Peripheral blood smear — 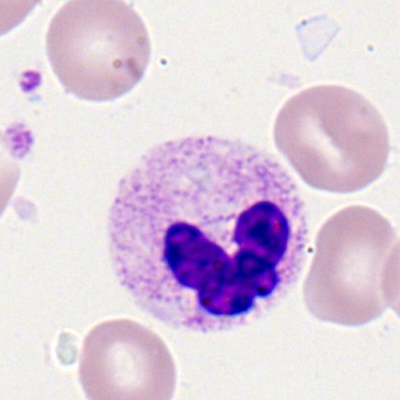 Specimen: peripheral blood smear.
Cell type: neutrophil (segmented).
Lineage: myeloid.